Bone marrow aspirate smear; 250 by 250 pixels
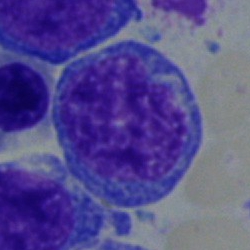Morphology consistent with a normoblast.